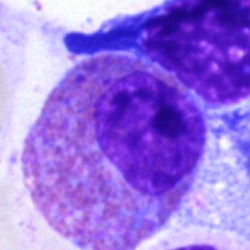 Bone marrow smear showing an eosinophilic granulocyte.